Bone marrow aspirate smear.
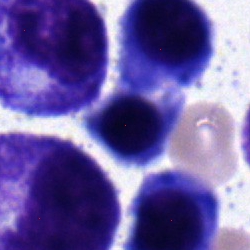

Morphology — nucleated red cell.